Bone marrow smear:
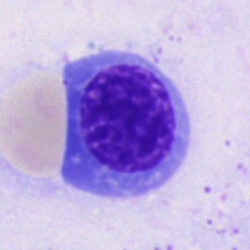
Q: What cell is this?
A: An erythroblast.